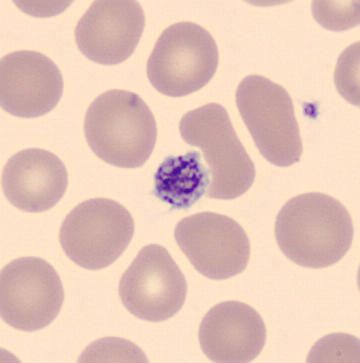The classification is thrombocyte. Acquisition: Peripheral blood film; 360×363 px.